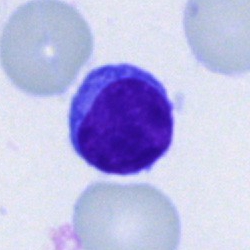
Classification = lymphocyte.